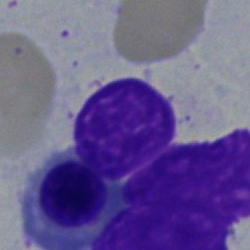

Morphological class — normoblast.